Brightfield microscopy, 40× oil immersion; image size 250×250; bone marrow aspirate smear:
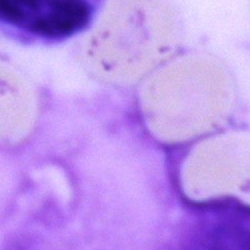Specimen: bone marrow smear.
Cell: artifact.